Cropped around one cell; bone marrow aspirate smear
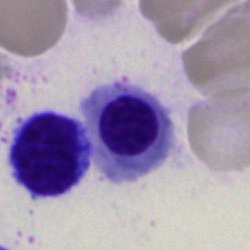

Classification: normoblast.